Bone marrow aspirate smear:
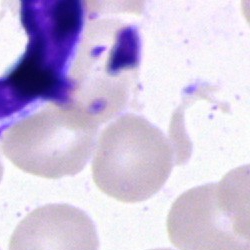Specimen: bone marrow aspirate smear.
Cell: artifact.